40× objective, oil immersion; bone marrow aspirate smear: 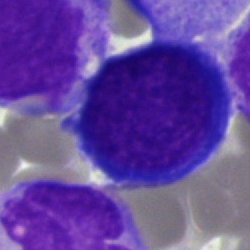
Classification = nucleated red cell.